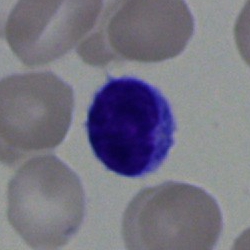{"cell_type": "lymphocyte", "lineage": "lymphoid"}